Bone marrow smear.
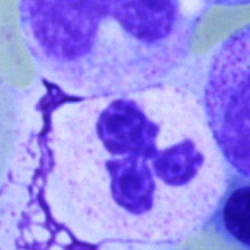
Q: Identify the cell.
A: It is a segmented neutrophil.